Bone marrow smear:
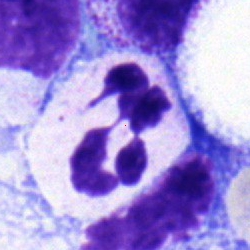Morphology consistent with a polymorphonuclear neutrophil.